Bone marrow aspirate smear
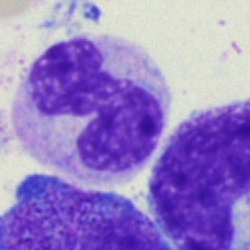Q: Which cell type is shown here?
A: Monocyte.